Bone marrow aspirate smear · May-Grünwald-Giemsa stain.
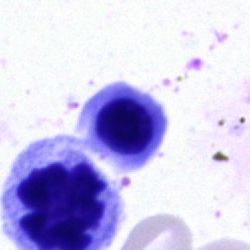

Classification — nucleated red cell.